MGG stain · imaged on a CellaVision DM96 analyser · peripheral blood smear: 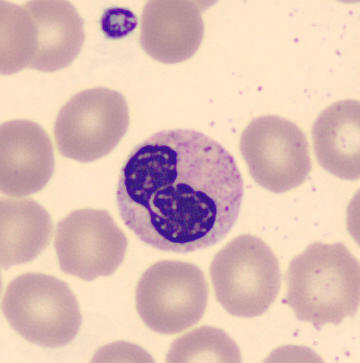
Morphology → band-form neutrophil.